Bone marrow aspirate smear — 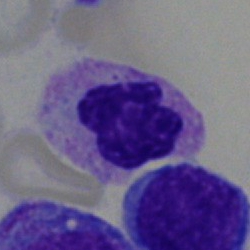 The morphological class is segmented neutrophil.